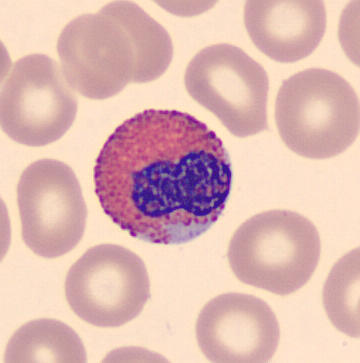
The cell shown is an eosinophil.

Acquisition: Peripheral blood smear.